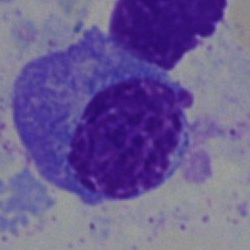
The morphological class is plasma cell.